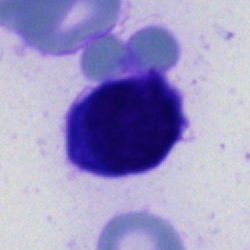Q: What type of cell is this?
A: It is an unidentifiable cell.